Peripheral blood film — 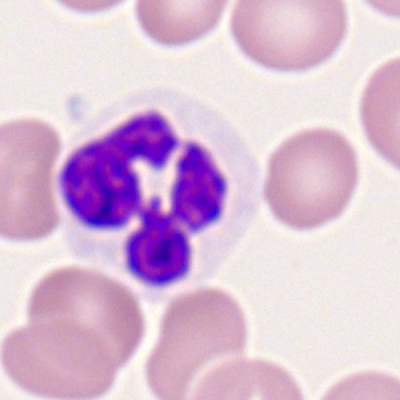

Morphological class — segmented neutrophil.